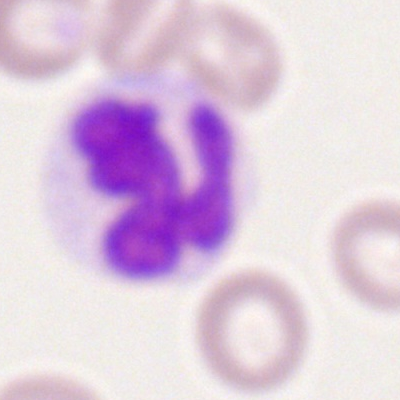{"cell_type": "monocyte", "lineage": "myeloid"}